Peripheral blood film. Cell of interest centered in the field: 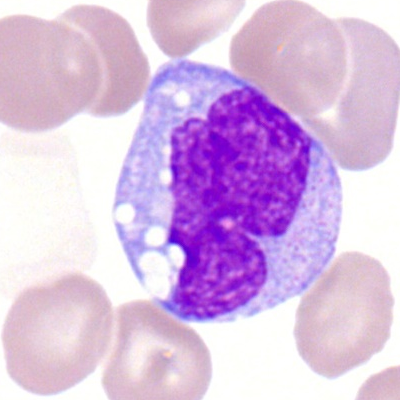
Monocyte.